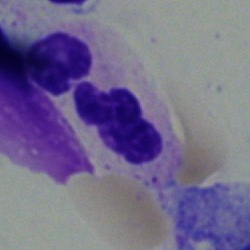The cell shown is a polymorphonuclear neutrophil.